Bone marrow smear. Image size 250×250. Single-cell crop
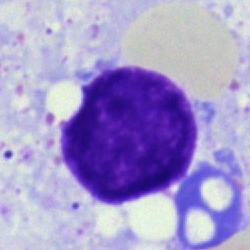
This is an artefact.